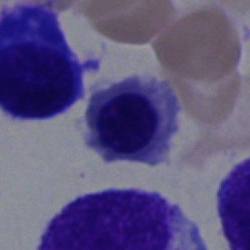

Q: What is shown here?
A: It is a nucleated red blood cell.